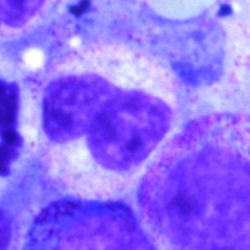
Bone marrow aspirate smear, cell at the center — band neutrophil.